Bone marrow aspirate smear:
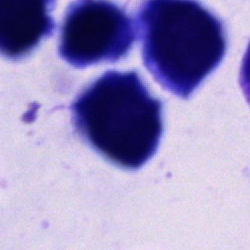
Specimen: bone marrow aspirate smear.
Morphological class: unidentifiable cell.